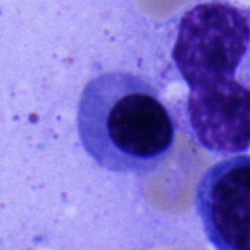Impression — erythroblast.